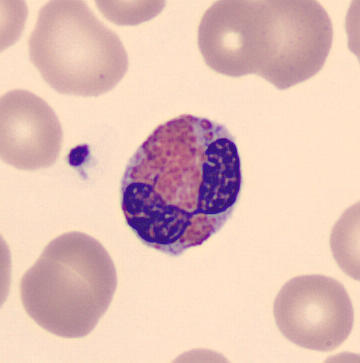 Acquisition: MGG-stained; cell of interest centered in the field; peripheral blood smear.
Morphological class: eosinophilic granulocyte.